Bone marrow aspirate smear:
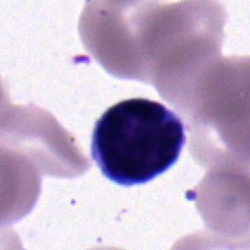{"cell_type": "lymphocyte", "lineage": "lymphoid"}